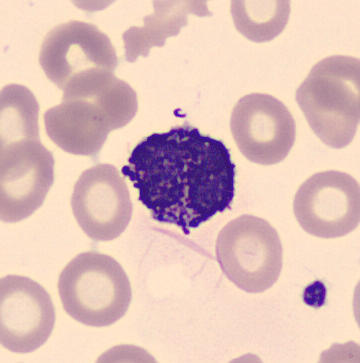 Peripheral blood film.
{"cell_type": "basophilic granulocyte", "lineage": "myeloid"}